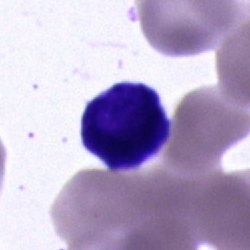
Morphology → unidentifiable cell.